Peripheral blood film · field centered on one cell:
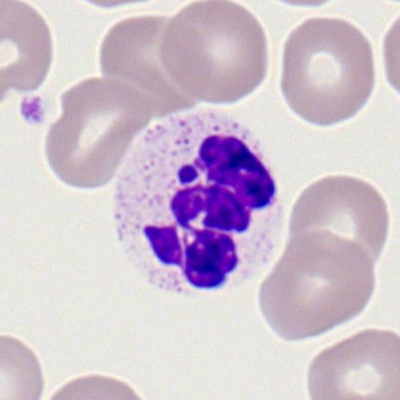

Q: Identify the cell.
A: A neutrophil (segmented).